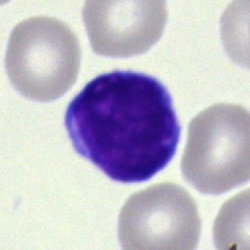
{"cell_type": "lymphocyte", "lineage": "lymphoid"}